Field centered on one cell · May-Grünwald-Giemsa stain · bone marrow smear.
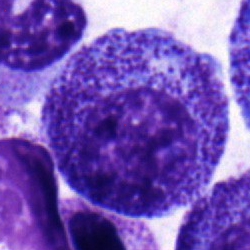

Q: What is shown here?
A: Myelocyte.